Bone marrow smear
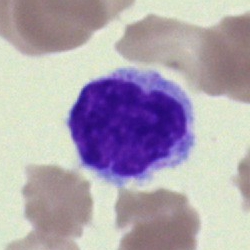Specimen: bone marrow aspirate smear.
Morphological class: lymphocyte.
Lineage: lymphoid.